Brightfield, 40× oil-immersion objective; bone marrow aspirate smear — 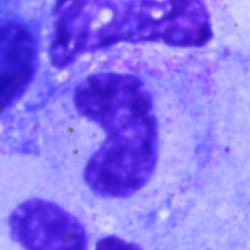

Cell type = stab cell.